Romanowsky-stained · peripheral blood smear:
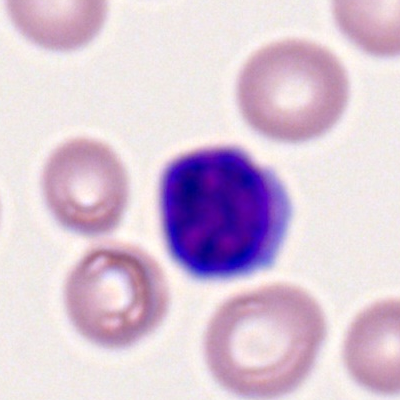 The cell shown is a typical lymphocyte.